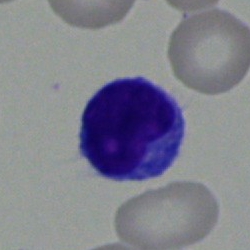
Q: What type of cell is this?
A: It is a lymphocyte.